MGG-stained · bone marrow smear.
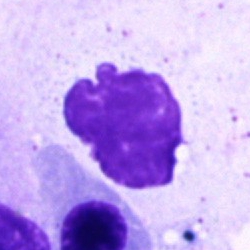
Morphology → artifact.